Bone marrow smear. Single-cell crop. 40× objective, oil immersion: 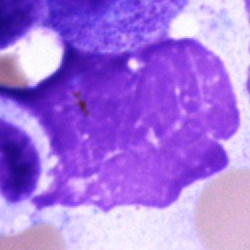
Q: What is shown here?
A: This is an artifact.